Bone marrow aspirate smear: 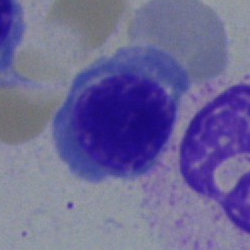 Cell = nucleated red blood cell.